Bone marrow aspirate smear:
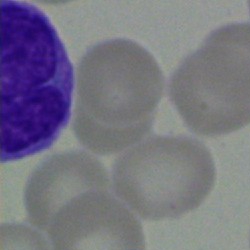

Cell at the center identified as a monocyte.